Bone marrow aspirate smear: 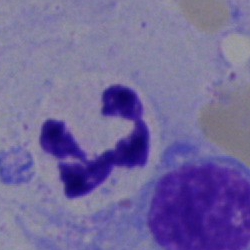Specimen: bone marrow aspirate smear.
Cell: polymorphonuclear neutrophil.
Lineage: myeloid.